Bone marrow aspirate smear:
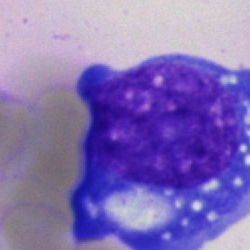Showing a blast cell.